Bone marrow aspirate smear. Image size 250×250. Brightfield, 40× oil-immersion objective — 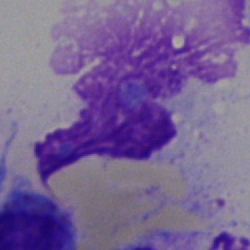An artefact.